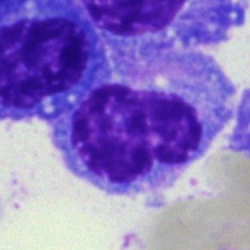
Single-cell crop from a bone marrow smear: plasma cell.